Bone marrow smear. Image size 250×250. MGG-stained: 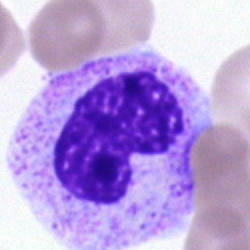

Morphology consistent with a stab cell.